Bone marrow smear; 40× oil immersion.
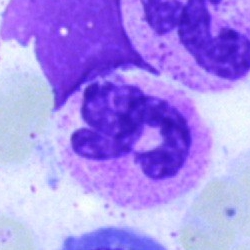Specimen: bone marrow smear.
Classification: segmented neutrophil.